Peripheral blood film: 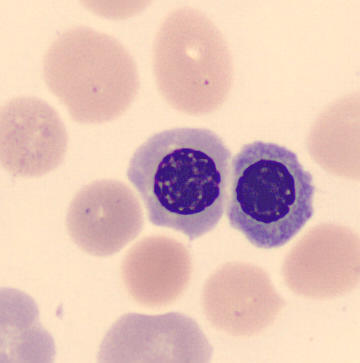
Impression — nucleated red cell.